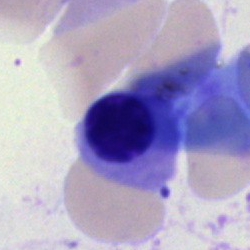

Q: Which cell type is shown here?
A: An erythroblast.